250×250 px. Bone marrow smear — 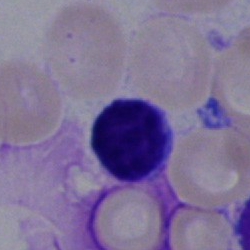 Classification: lymphocyte.